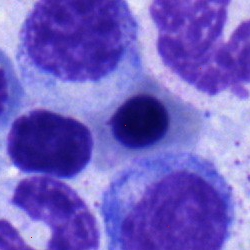Morphology consistent with a nucleated red cell.